Bone marrow smear
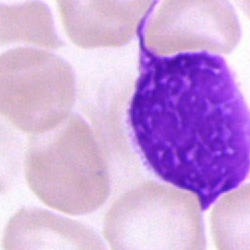An artifact.